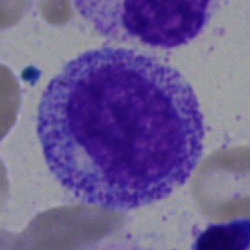
This is a myelocyte.